Bone marrow aspirate smear. 250 by 250 pixels
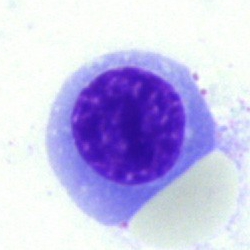
Q: What type of cell is this?
A: This is a normoblast.